Bone marrow aspirate smear.
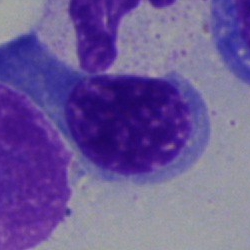
Specimen: bone marrow aspirate smear.
Cell type: nucleated red cell.